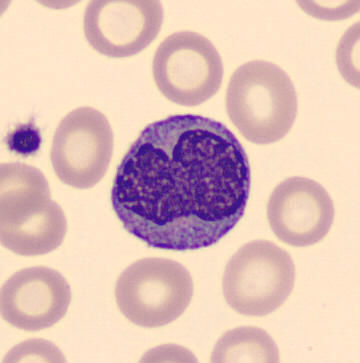 Identified as a monocyte.